Peripheral blood smear · Romanowsky stain: 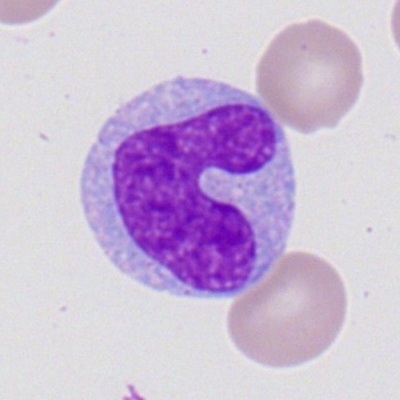The morphological class is monocyte.